Bone marrow aspirate smear:
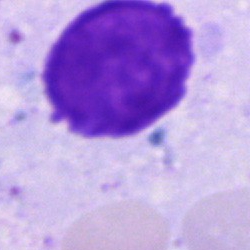Q: What is shown here?
A: This is an artifact.